Bone marrow aspirate smear:
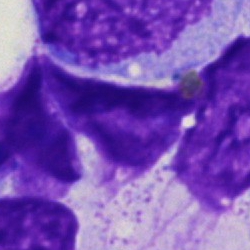

Cell type — artefact.